Peripheral blood smear.
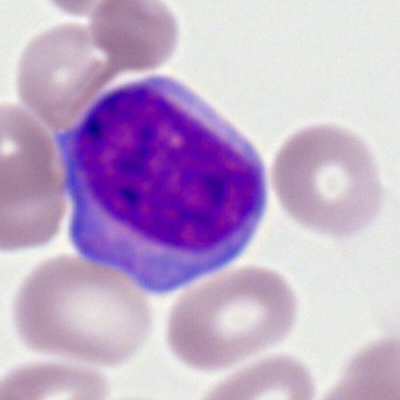
The cell shown is a myeloid blast.